Bone marrow aspirate smear. May-Grünwald-Giemsa/Pappenheim stain: 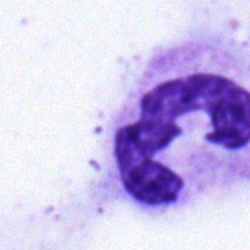
The cell shown is a neutrophil (segmented).